Peripheral blood film
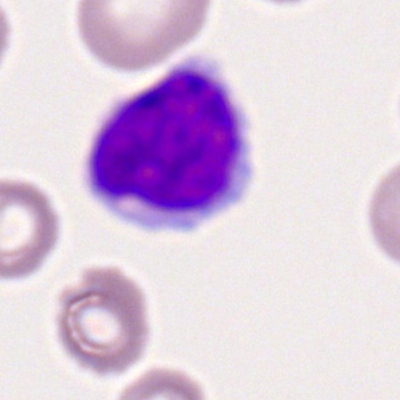

The cell type is typical lymphocyte.